40× objective, oil immersion. Bone marrow aspirate smear:
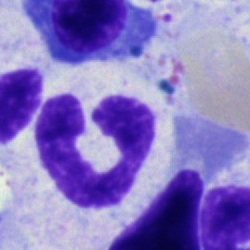
Cell at the center identified as a segmented neutrophil.